Bone marrow smear
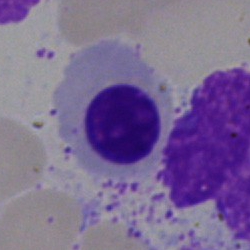

Q: What cell is this?
A: A nucleated red blood cell.